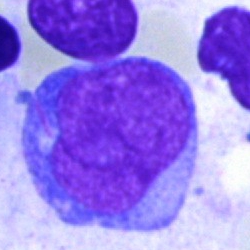Bone marrow aspirate smear, cell at the center — blast.